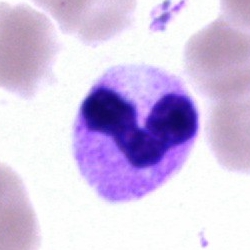
Impression → neutrophil (segmented).